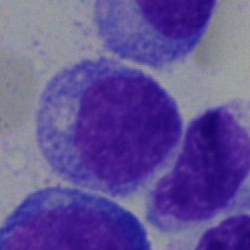
Classification: lymphocyte.